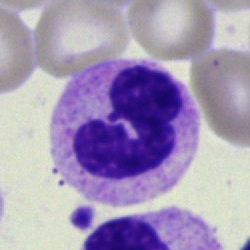 Specimen: bone marrow smear.
Cell: neutrophil (segmented).